Peripheral blood smear: 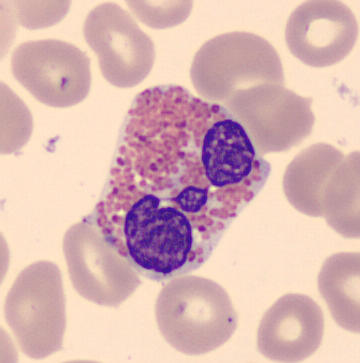
Classification — eosinophilic granulocyte.